Bone marrow aspirate smear — 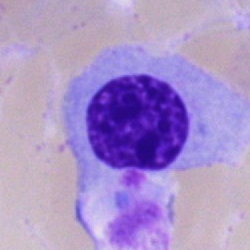
This is a normoblast.